Bone marrow aspirate smear. Field centered on one cell — 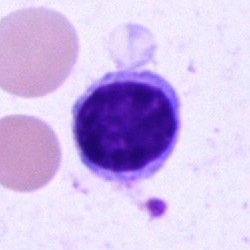
Cell: lymphocyte.